Field centered on one cell · peripheral blood film:
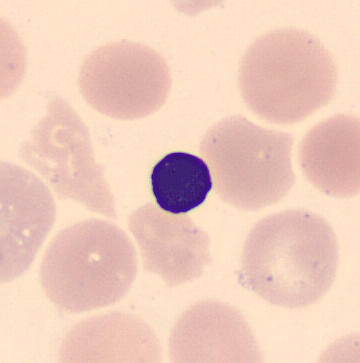Morphology — erythroblast.